Field centered on one cell · 40× oil immersion · bone marrow smear — 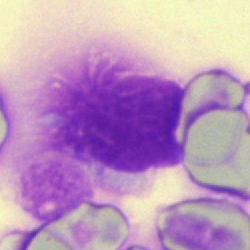
Cell type = artifact.